Bone marrow smear
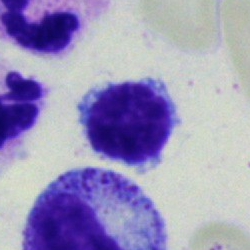Lymphocyte.